Bone marrow smear.
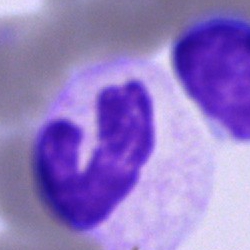

Morphological class — stab cell.